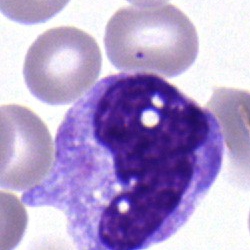

Bone marrow smear showing a monocyte.